Image size 250×250. Bone marrow smear — 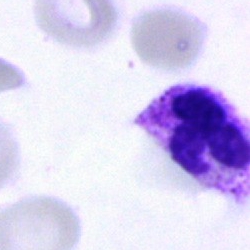
Specimen: bone marrow aspirate smear.
Cell type: polymorphonuclear neutrophil.